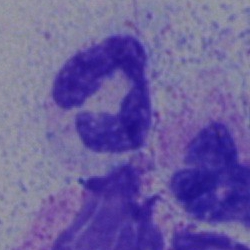{"cell_type": "polymorphonuclear neutrophil", "lineage": "myeloid"}